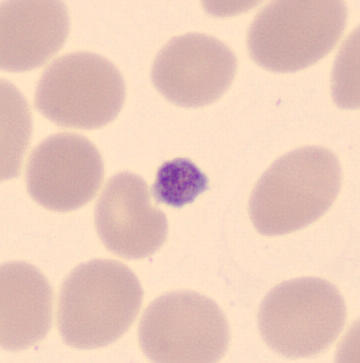Preparation: Peripheral blood smear. MGG-stained. Morphology consistent with a platelet.